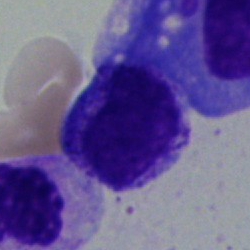 Specimen: bone marrow aspirate smear.
Morphological class: plasmacyte.